Bone marrow aspirate smear. Single-cell crop: 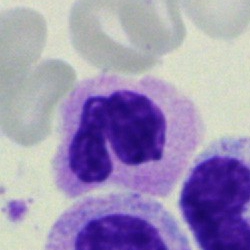Impression — neutrophil (segmented).